Bone marrow smear; 250×250 px; brightfield microscopy, 40× oil immersion.
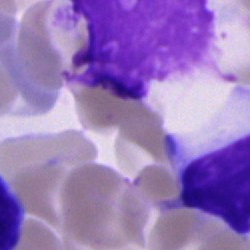

Showing an artefact.